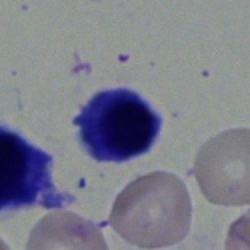 A nucleated red cell on a bone marrow smear.